Single-cell crop; bone marrow smear.
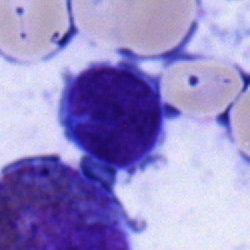
The morphological class is lymphocyte.